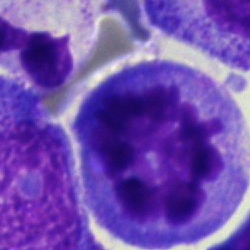Specimen: bone marrow aspirate smear.
Cell: artefact.